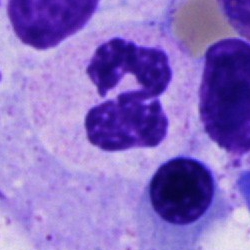 Classification = neutrophil (segmented).